Peripheral blood film.
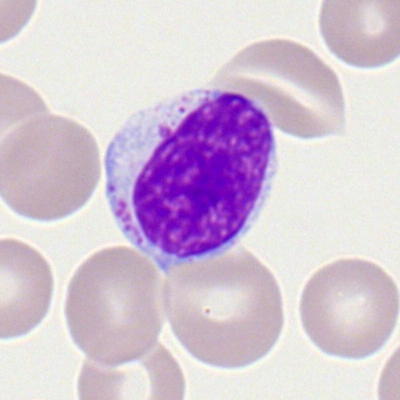

{"cell_type": "typical lymphocyte"}